Bone marrow aspirate smear
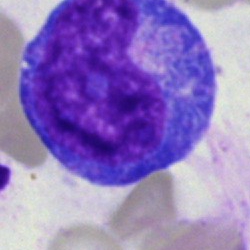

The cell shown is a progranulocyte.